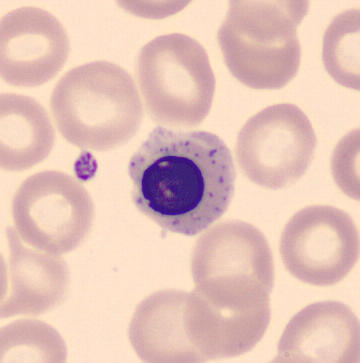 May-Grünwald-Giemsa-stained · cell of interest centered in the field · peripheral blood film. Nucleated red cell.